Bone marrow aspirate smear: 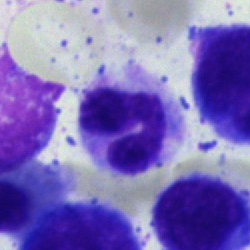 Classification: segmented neutrophil.